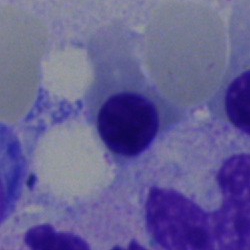Morphology — nucleated red cell.